250×250 · bone marrow smear · cell of interest centered in the field:
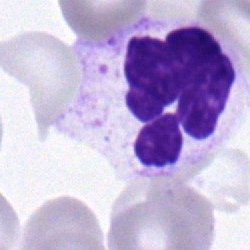Cell at the center identified as a neutrophil (segmented).